Brightfield microscopy, 40× oil immersion. Bone marrow smear. May-Grünwald-Giemsa/Pappenheim stain — 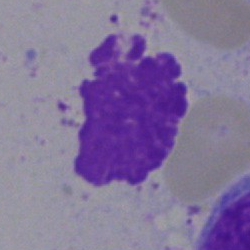Cell at the center identified as an artefact.